Bone marrow smear
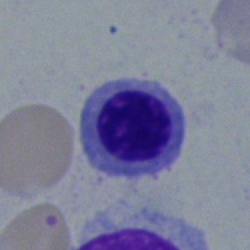Specimen: bone marrow aspirate smear.
Cell: nucleated red blood cell.